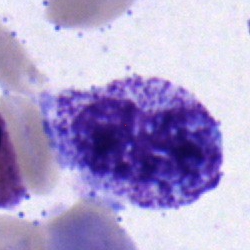 {"cell_type": "metamyelocyte", "lineage": "myeloid"}